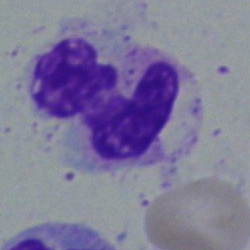 Single-cell crop from a bone marrow smear: polymorphonuclear neutrophil.